Bone marrow aspirate smear
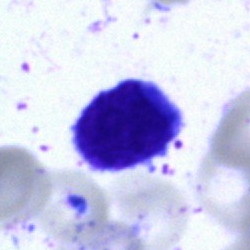

Specimen: bone marrow smear.
Classification: lymphocyte.